Bone marrow aspirate smear.
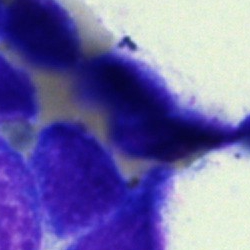Specimen: bone marrow aspirate smear.
Cell: artefact.